250×250 px · bone marrow aspirate smear: 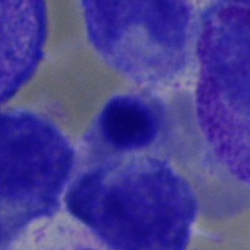 Q: What is shown here?
A: This is a nucleated red blood cell.